Bone marrow aspirate smear · single-cell crop — 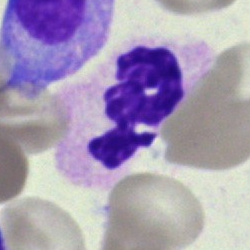 Q: Identify the cell.
A: Polymorphonuclear neutrophil.